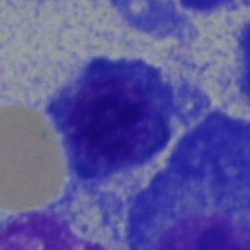
Showing a plasmacyte.